Bone marrow aspirate smear; brightfield microscopy, 40× oil immersion; image size 250×250: 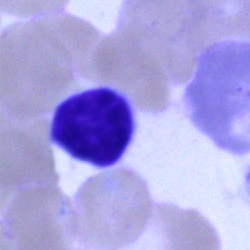 Q: What cell is this?
A: A lymphocyte.